Bone marrow smear · 250 by 250 pixels — 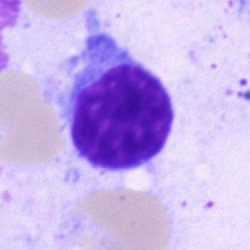
Specimen: bone marrow aspirate smear.
Morphological class: lymphocyte.
Lineage: lymphoid.